Bone marrow aspirate smear
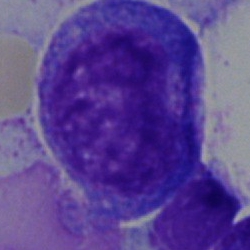

Cell = promyelocyte.